Bone marrow aspirate smear — 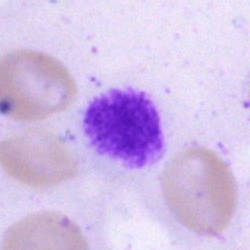

{"cell_type": "artifact"}